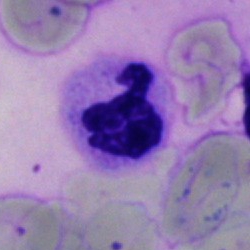 Impression → polymorphonuclear neutrophil.